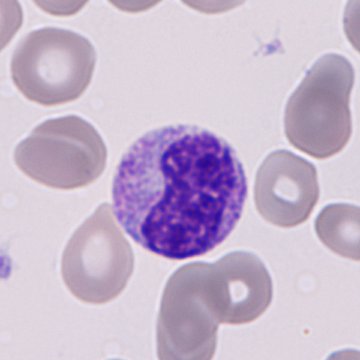
Morphology → immature granulocyte.